Cropped around one cell · bone marrow smear.
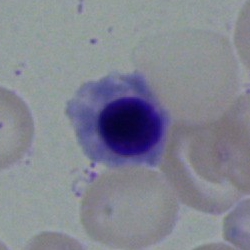Showing a nucleated red cell.